Single-cell crop. Bone marrow aspirate smear: 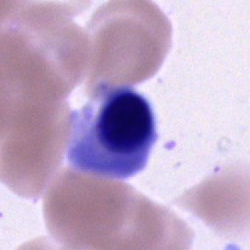 The cell shown is a normoblast.